May-Grünwald-Giemsa stain · bone marrow aspirate smear
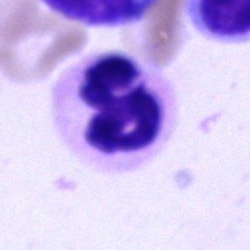
Q: Identify the cell.
A: It is a segmented neutrophil.